Cell of interest centered in the field · bone marrow aspirate smear — 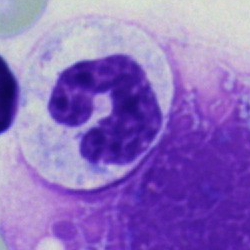Cell — neutrophil (segmented).